Bone marrow aspirate smear · cropped around one cell · Pappenheim-stained
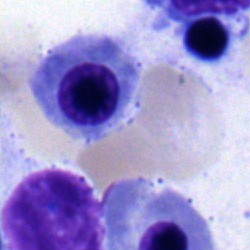 Classification = nucleated red cell.